Cropped around one cell · bone marrow smear.
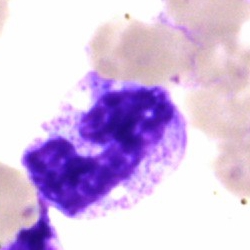

Neutrophil (segmented).